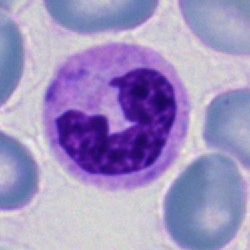A polymorphonuclear neutrophil on a bone marrow smear.